Bone marrow aspirate smear
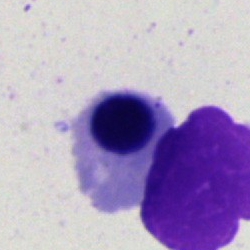
Impression — normoblast.